Bone marrow smear.
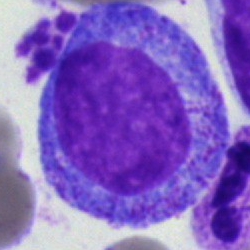
Showing a progranulocyte.